Bone marrow smear.
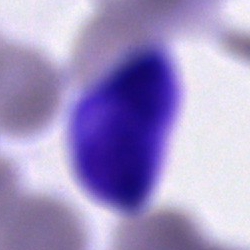
Impression — artifact.